May-Grünwald-Giemsa/Pappenheim stain. Field centered on one cell. Bone marrow smear
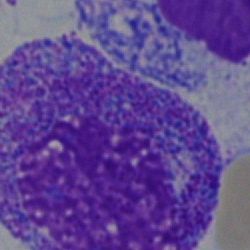

Specimen: bone marrow smear.
Cell: promyelocyte.
Lineage: myeloid.